Bone marrow aspirate smear: 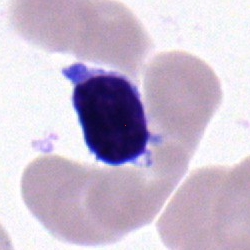Q: What is the morphological classification of this cell?
A: A lymphocyte.